40× objective, oil immersion; Pappenheim-stained; bone marrow aspirate smear.
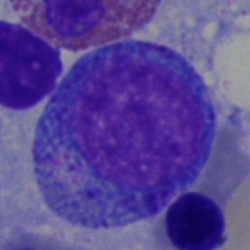
Morphology — promyelocyte.